Bone marrow aspirate smear:
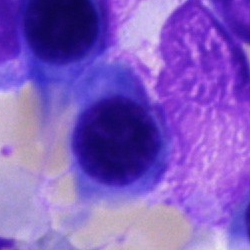
Q: Which cell type is shown here?
A: Erythroblast.